Bone marrow aspirate smear
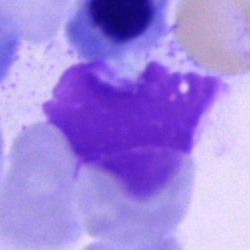
Cell at the center identified as an artefact.